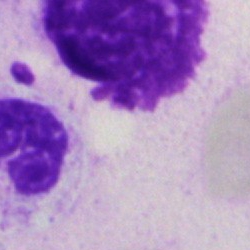
Cell type: artefact.